Bone marrow smear:
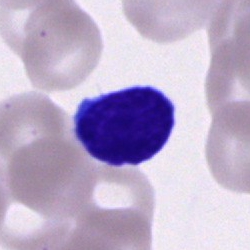

Classification — lymphocyte.